100× oil immersion, 14.14 px/µm. Peripheral blood film. Image size 400×400
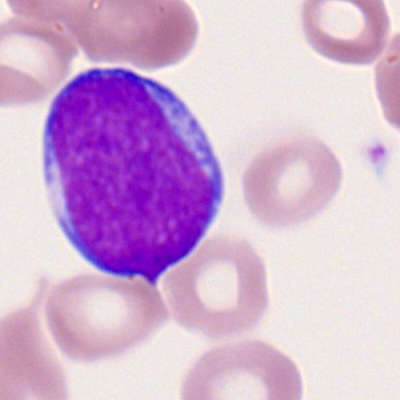 Showing a myeloblast.